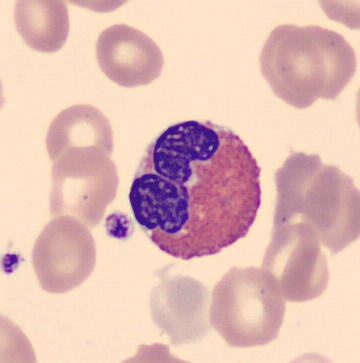Identified as an eosinophil.